Bone marrow smear. 40× oil immersion:
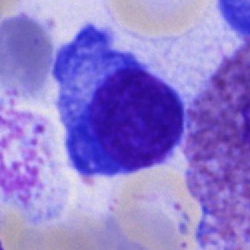

This is a plasmacyte.